Brightfield microscopy, 40× oil immersion; Pappenheim-stained; bone marrow smear: 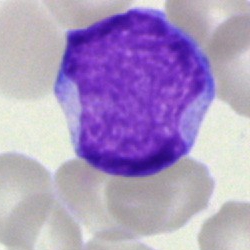 {"cell_type": "blast"}